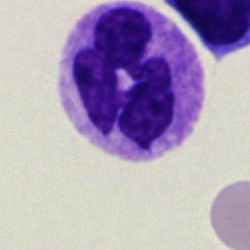 Q: What is shown here?
A: This is a neutrophil (segmented).